MGG-stained · bone marrow aspirate smear · 250×250:
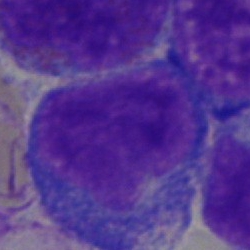

Cell at the center identified as a segmented neutrophil.